40× oil immersion · bone marrow smear
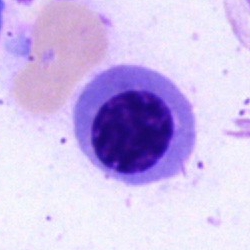 Q: What type of cell is this?
A: It is an erythroblast.